Peripheral blood film — 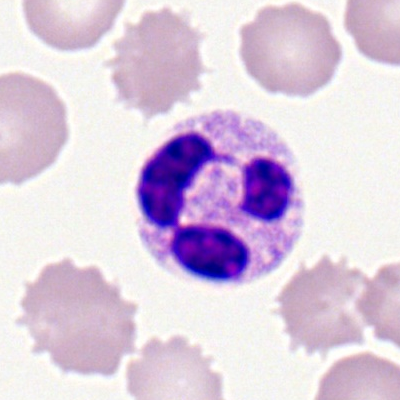Impression — segmented neutrophil.